Peripheral blood smear:
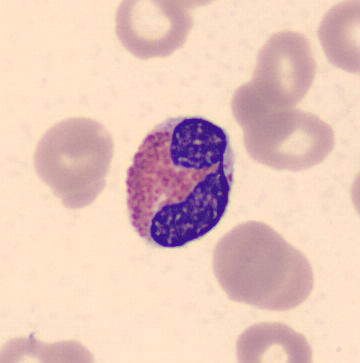

This is an eosinophilic granulocyte.